Bone marrow aspirate smear:
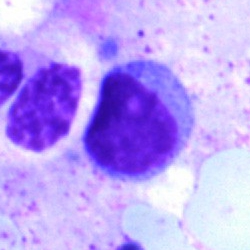Cell at the center identified as a lymphocyte.